Bone marrow smear:
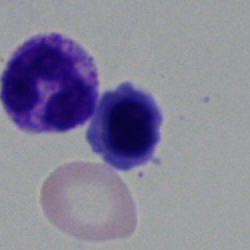The cell shown is a neutrophil (segmented).